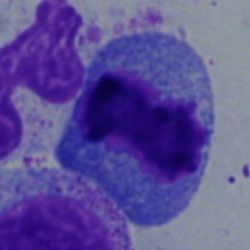 This is a plasma cell.